Single-cell crop · 40× objective, oil immersion · bone marrow smear — 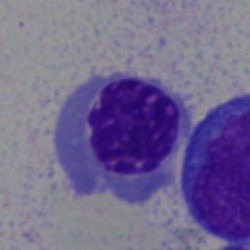 Classification — nucleated red cell.